Bone marrow aspirate smear: 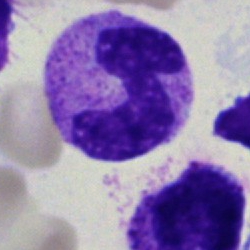The morphological class is polymorphonuclear neutrophil.